MGG-stained. Bone marrow aspirate smear:
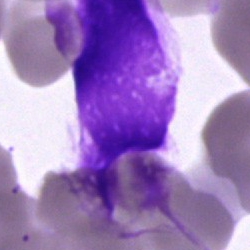This is an artefact.